Bone marrow smear · Pappenheim-stained
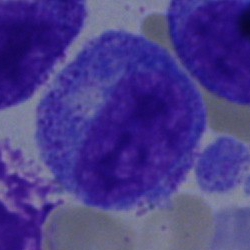
Q: What type of cell is this?
A: It is a progranulocyte.